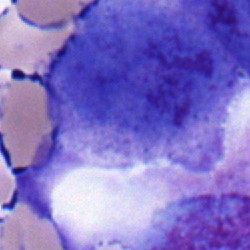 Cell — blast.